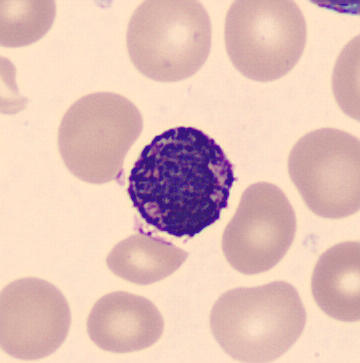

The cell shown is a basophilic granulocyte.
Image: Peripheral blood film.